100× oil immersion, 14.14 px/µm; Romanowsky-stained; peripheral blood film
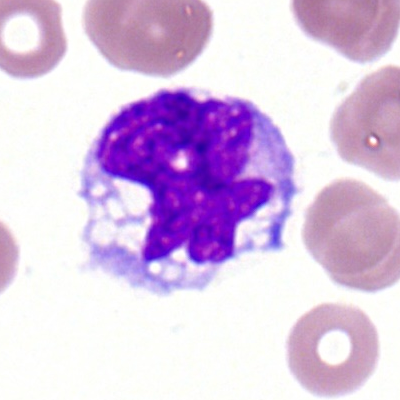
Impression → monocyte.